Peripheral blood smear
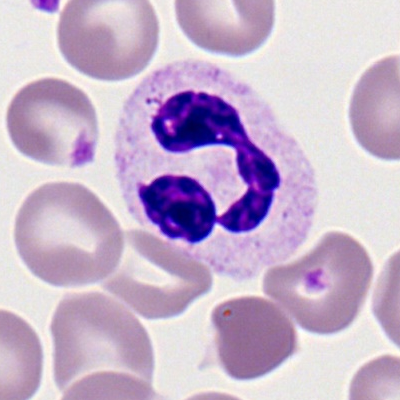

Specimen: peripheral blood smear.
Classification: neutrophil (segmented).
Lineage: myeloid.